Bone marrow smear — 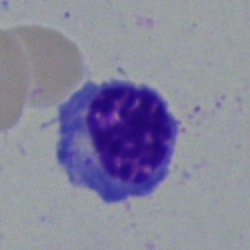
The cell is nucleated red blood cell.